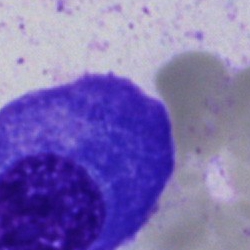
Impression — plasma cell.